Bone marrow aspirate smear — 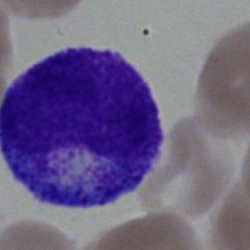
Metamyelocyte.